Bone marrow smear — 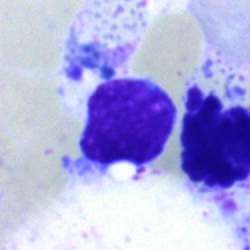

Q: Which cell type is shown here?
A: It is a lymphocyte.